Bone marrow aspirate smear; single-cell crop; May-Grünwald-Giemsa stain:
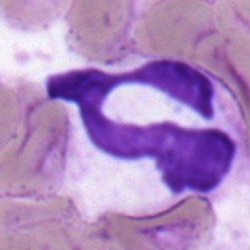
Q: What is shown here?
A: A polymorphonuclear neutrophil.